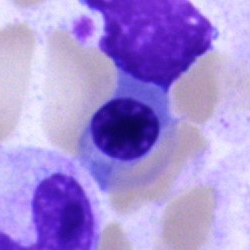
Cell type = nucleated red cell.